May-Grünwald-Giemsa stain; bone marrow aspirate smear:
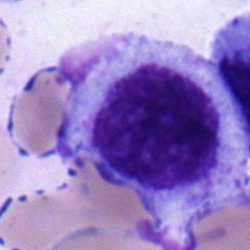
Myelocyte.